Bone marrow aspirate smear:
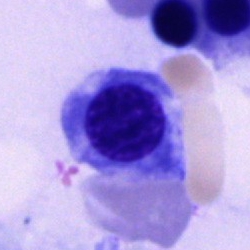 The cell is normoblast.